Bone marrow aspirate smear: 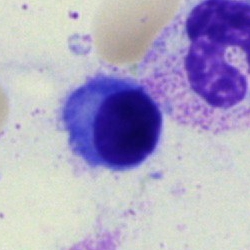Q: What is the morphological classification of this cell?
A: A plasmacyte.